Bone marrow aspirate smear:
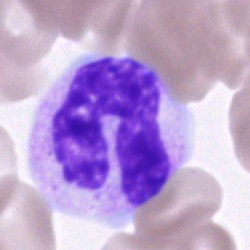

The cell is neutrophil (band).